Bone marrow smear
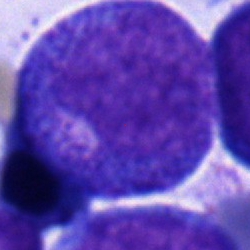Q: What cell is this?
A: It is a progranulocyte.